Bone marrow aspirate smear · 40× oil immersion: 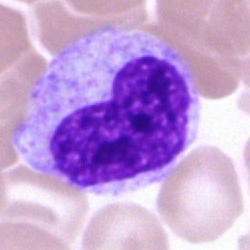 Morphology — myelocyte.